Bone marrow aspirate smear: 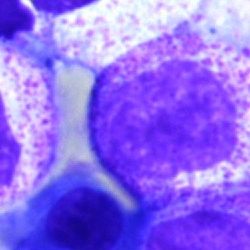
Impression — myelocyte.